Bone marrow aspirate smear:
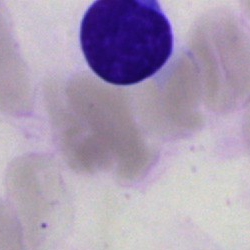

Showing a lymphocyte.